Bone marrow smear:
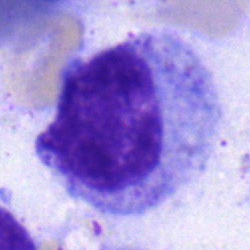
Q: What cell is this?
A: This is a myelocyte.